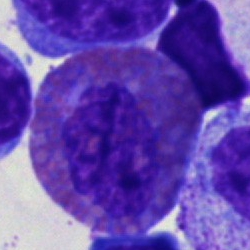The cell is eosinophil.